Bone marrow smear. 250×250 px. Brightfield, 40× oil-immersion objective — 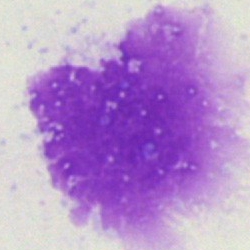 Specimen: bone marrow smear.
Classification: artifact.